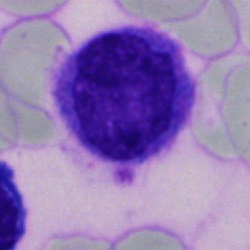
Q: What is shown here?
A: A monocyte.